Bone marrow smear; 40× oil immersion; image size 250×250:
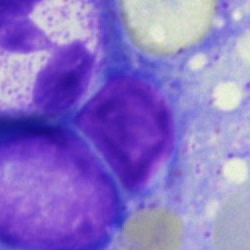 {"cell_type": "artefact"}